Bone marrow smear · May-Grünwald-Giemsa/Pappenheim stain · 250 by 250 pixels:
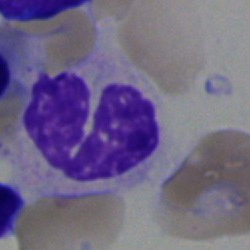
Specimen: bone marrow smear.
Classification: polymorphonuclear neutrophil.